Bone marrow aspirate smear · Pappenheim-stained — 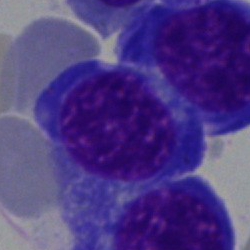

Q: What type of cell is this?
A: It is a nucleated red blood cell.